Bone marrow smear: 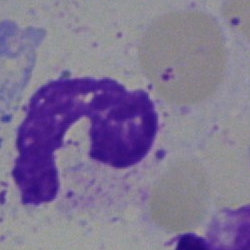Morphology — neutrophil (segmented).